Brightfield, 100× oil-immersion objective; peripheral blood film: 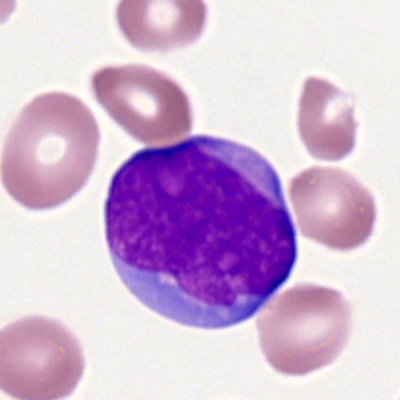Impression — myeloblast.